Peripheral blood smear; Romanowsky-stained:
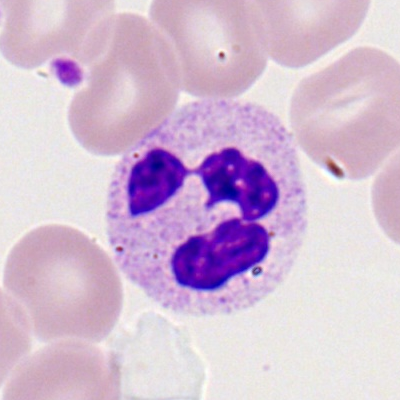 Specimen: peripheral blood smear.
Classification: neutrophil (segmented).